250×250 px · bone marrow aspirate smear
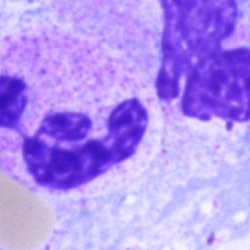

The cell type is segmented neutrophil.